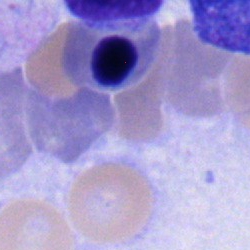{"cell_type": "normoblast", "lineage": "erythroid"}